Bone marrow smear — 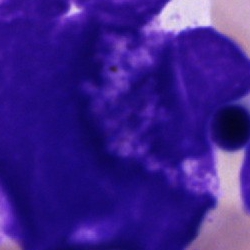 Morphology → artifact.